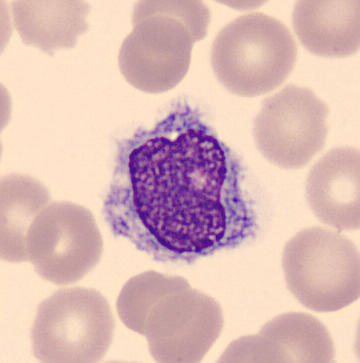

The classification is monocyte. Peripheral blood film · image size 360×363.